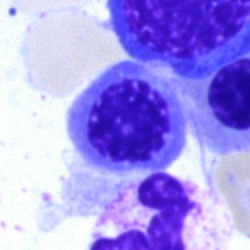A nucleated red blood cell on a bone marrow smear.